Field centered on one cell; bone marrow smear:
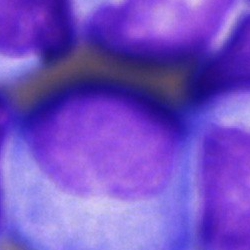
Blast.